Bone marrow aspirate smear — 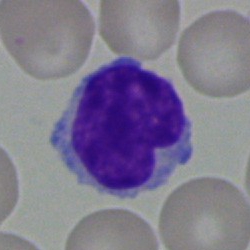

Classification: lymphocyte.